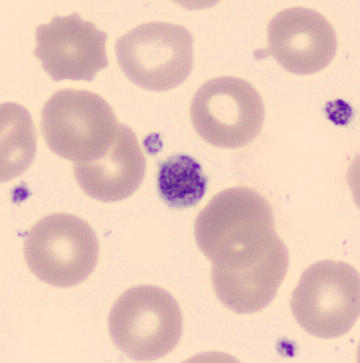 Morphology consistent with a thrombocyte.